Bone marrow aspirate smear · 250×250 · May-Grünwald-Giemsa/Pappenheim stain:
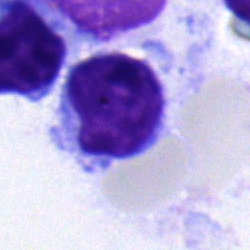Q: What cell is this?
A: A lymphocyte.